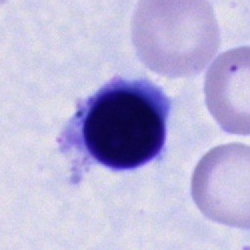
Morphological class: unidentifiable cell.